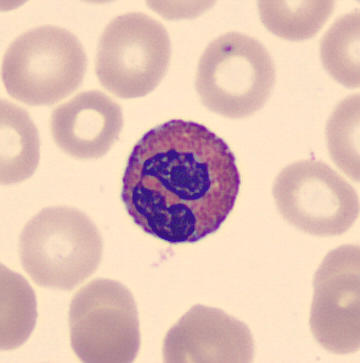
Peripheral blood film. CellaVision DM96 digital cell image. {"cell_type": "eosinophil"}